Brightfield microscopy, 40× oil immersion. Bone marrow aspirate smear
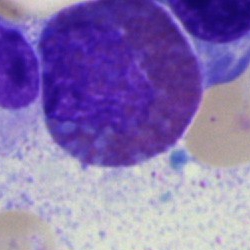

The morphological class is eosinophil.